Pappenheim-stained · bone marrow smear · cropped around one cell.
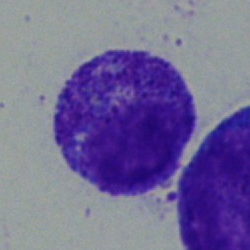A myelocyte.